Single-cell crop · bone marrow smear: 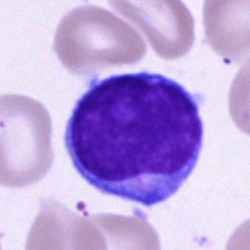

The cell type is lymphocyte.